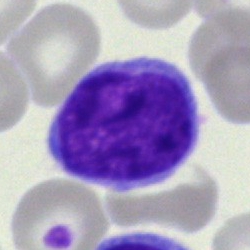 Cell type: lymphocyte.